250 by 250 pixels · bone marrow aspirate smear:
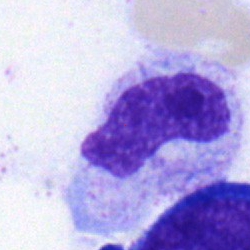

The cell shown is a band-form neutrophil.